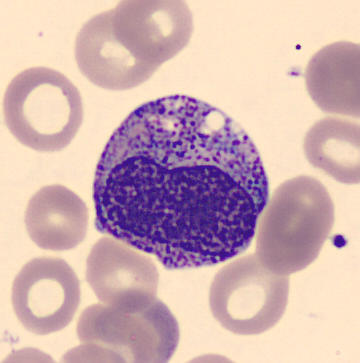 Morphology consistent with a metamyelocyte. Preparation: MGG stain; peripheral blood smear.